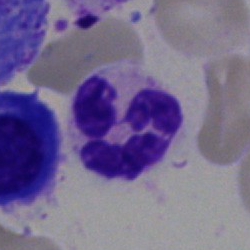

Cell: neutrophil (segmented).